Bone marrow smear.
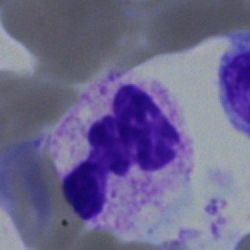
A neutrophil (segmented).